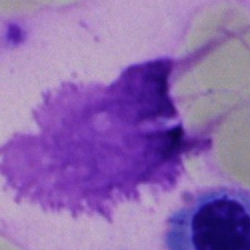 Specimen: bone marrow smear.
Classification: artifact.